40× objective, oil immersion. Bone marrow aspirate smear. May-Grünwald-Giemsa stain — 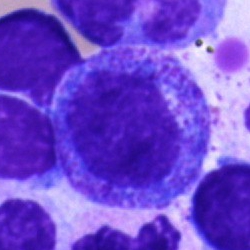 The cell shown is a promyelocyte.